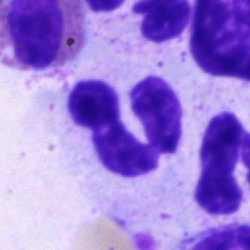

Q: Identify the cell.
A: It is a segmented neutrophil.